Bone marrow aspirate smear; brightfield, 40× oil-immersion objective; May-Grünwald-Giemsa stain
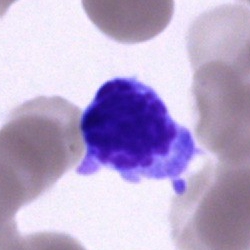 Q: Which cell type is shown here?
A: It is an immature lymphocyte.